Bone marrow smear:
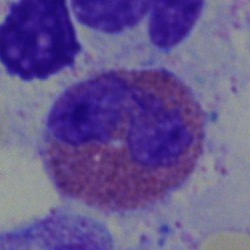
The cell shown is an eosinophilic granulocyte.